Brightfield, 40× oil-immersion objective; cropped around one cell; bone marrow smear: 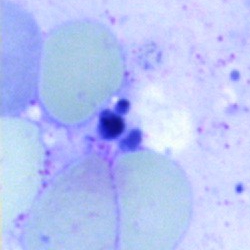 The cell shown is an artifact.